Bone marrow aspirate smear · 250×250 · cropped around one cell
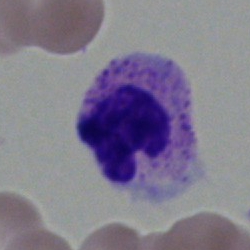Morphology — polymorphonuclear neutrophil.